Bone marrow smear:
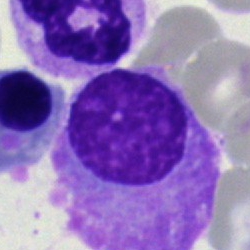 Q: What cell is this?
A: This is a plasmacyte.